Cropped around one cell · bone marrow smear · Pappenheim-stained:
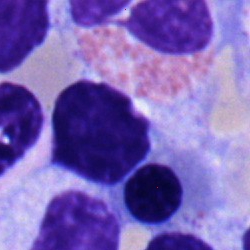An eosinophil.